Bone marrow aspirate smear; MGG-stained:
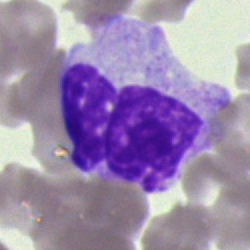Morphology consistent with a monocyte.